Bone marrow aspirate smear · cell of interest centered in the field · May-Grünwald-Giemsa stain — 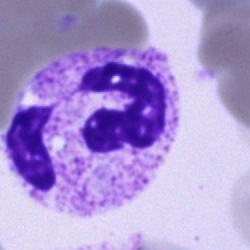
The cell shown is a polymorphonuclear neutrophil.